250×250 px; field centered on one cell; bone marrow aspirate smear:
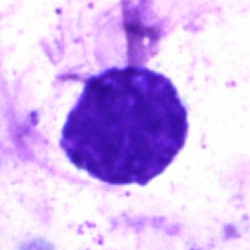

The cell type is artefact.